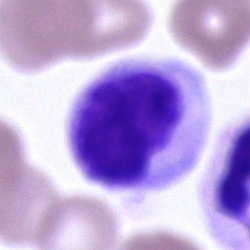
Classification — unidentifiable cell.